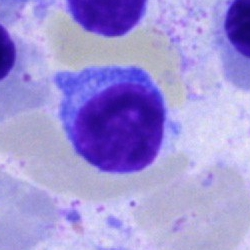
Single-cell crop from a bone marrow smear: lymphocyte.